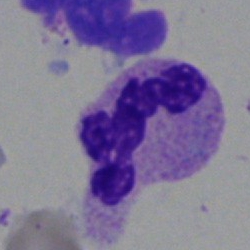 Specimen: bone marrow aspirate smear.
Morphological class: polymorphonuclear neutrophil.